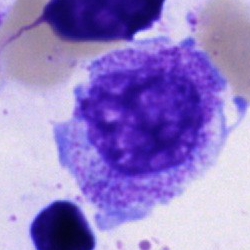

The classification is promyelocyte.